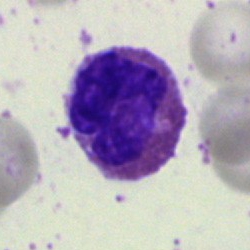 Specimen: bone marrow aspirate smear.
Morphological class: eosinophil.
Lineage: myeloid.